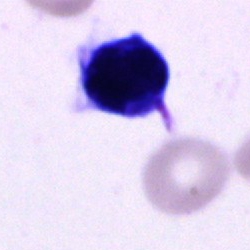 The morphological class is unidentifiable cell.